Bone marrow smear · image size 250×250 · cropped around one cell.
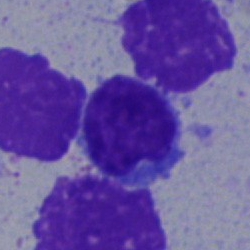
The cell shown is a lymphocyte.